Peripheral blood film.
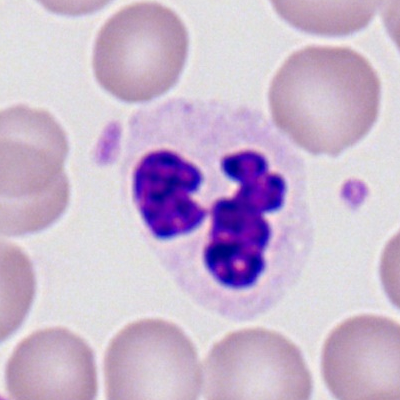

Specimen: peripheral blood smear.
Cell type: polymorphonuclear neutrophil.
Lineage: myeloid.